MGG-stained; bone marrow aspirate smear — 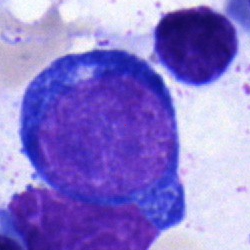This is a proerythroblast.